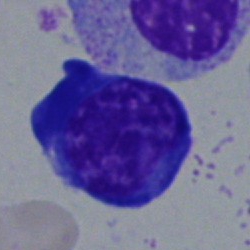 Q: What type of cell is this?
A: It is a nucleated red blood cell.